Bone marrow smear: 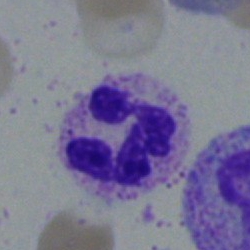

Morphology consistent with a polymorphonuclear neutrophil.